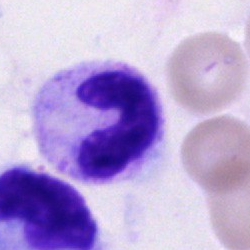 Morphology consistent with a band-form neutrophil.